Bone marrow smear
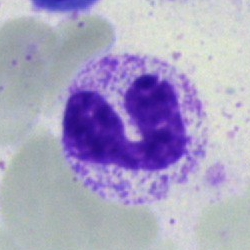Impression — polymorphonuclear neutrophil.